Field centered on one cell. 250×250. Bone marrow smear:
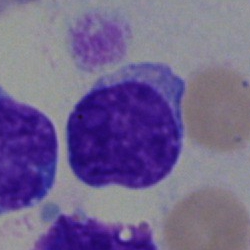 Specimen: bone marrow smear.
Cell type: lymphocyte.